Bone marrow aspirate smear:
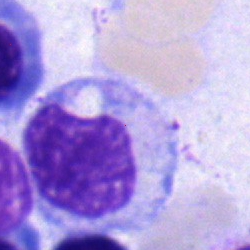
Normoblast.